400×400 px; peripheral blood film.
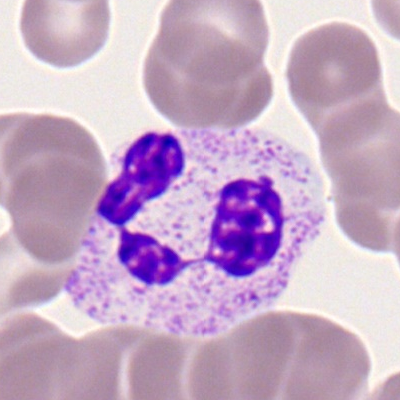

Morphology → neutrophil (segmented).